Bone marrow aspirate smear:
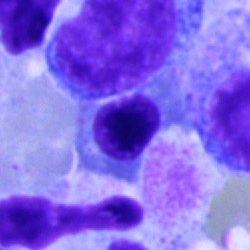Morphological class = erythroblast.